Bone marrow smear: 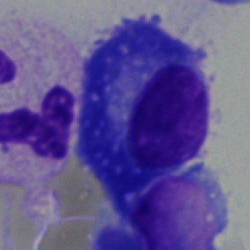This is a plasma cell.